Bone marrow aspirate smear
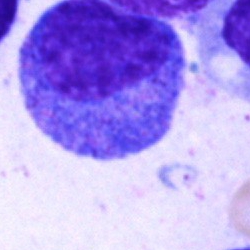Specimen: bone marrow smear.
Classification: promyelocyte.